Bone marrow aspirate smear:
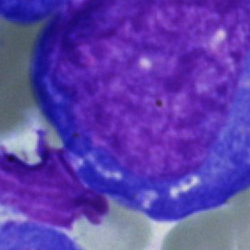

Specimen: bone marrow aspirate smear.
Cell type: blast cell.